Peripheral blood film; image size 400×400:
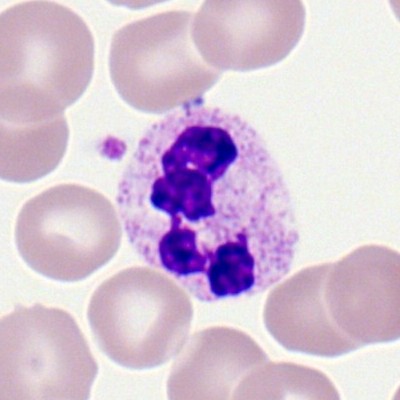 The classification is segmented neutrophil.